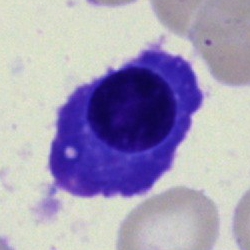
Morphology → plasma cell.